Bone marrow smear.
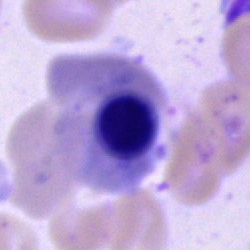 Impression — nucleated red blood cell.